Cell of interest centered in the field; bone marrow smear — 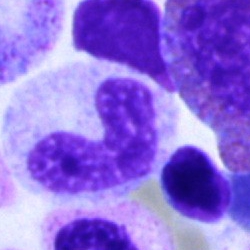 Band-form neutrophil.